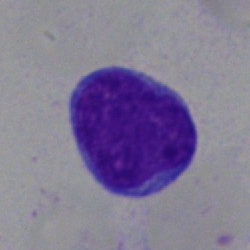 Lymphocyte.